Bone marrow aspirate smear.
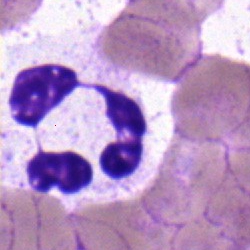
Q: What type of cell is this?
A: This is a polymorphonuclear neutrophil.